Image size 250×250; bone marrow aspirate smear; Pappenheim-stained — 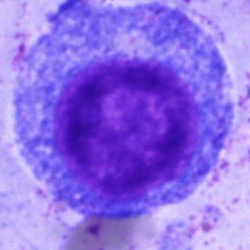Morphology consistent with a promyelocyte.